Bone marrow smear.
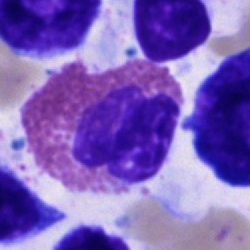

This is an eosinophil.